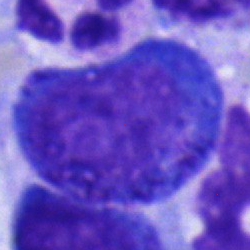 This is a pronormoblast.